Peripheral blood smear.
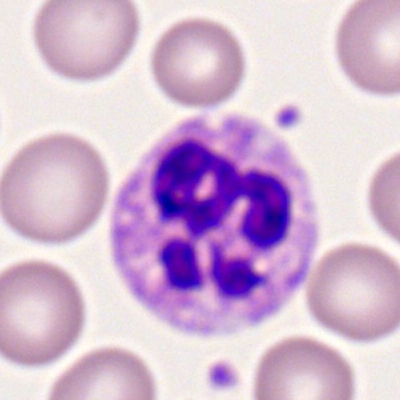
Morphology consistent with a polymorphonuclear neutrophil.